Bone marrow smear
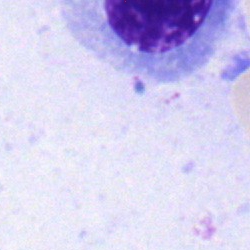
Showing a nucleated red cell.